Bone marrow aspirate smear · cell of interest centered in the field.
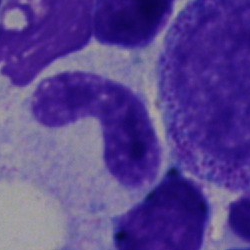

Q: What type of cell is this?
A: Neutrophil (band).